Bone marrow aspirate smear — 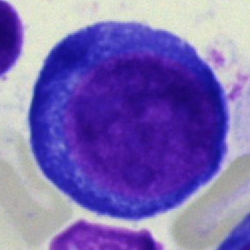 Morphology → proerythroblast.